Peripheral blood smear.
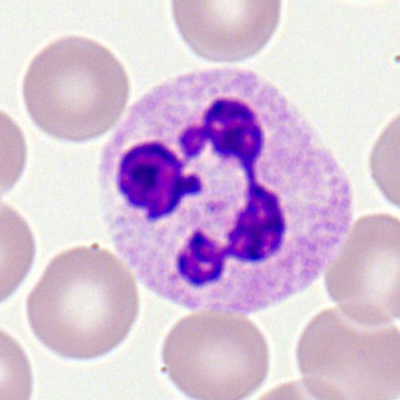 Q: What is the morphological classification of this cell?
A: It is a polymorphonuclear neutrophil.